Bone marrow smear
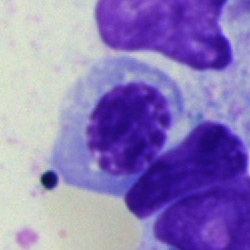This is a nucleated red cell.